Bone marrow aspirate smear. 250 by 250 pixels:
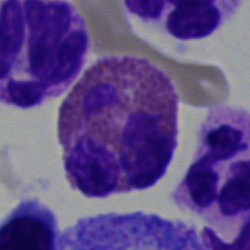

Morphological class — eosinophil.